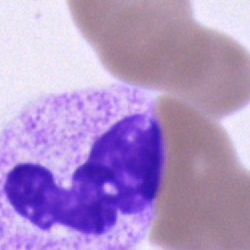 {"cell_type": "segmented neutrophil", "lineage": "myeloid"}